40× oil immersion. Bone marrow smear.
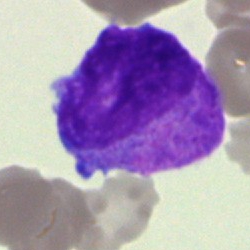

Impression — blast.